Bone marrow aspirate smear — 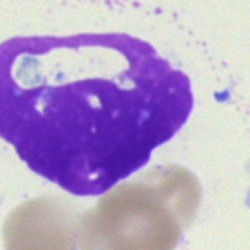

Cell at the center identified as an artefact.